Bone marrow aspirate smear:
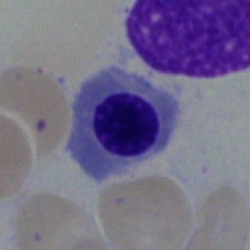
Q: What is the morphological classification of this cell?
A: Normoblast.